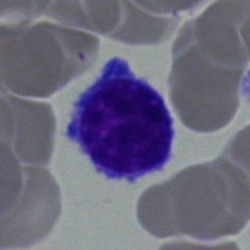
Lymphocyte.